Romanowsky-type stain. Cropped around one cell. Peripheral blood smear
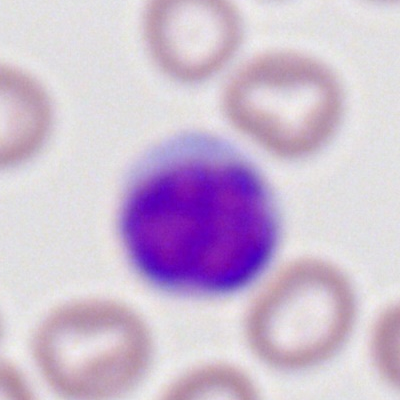

Morphology → typical lymphocyte.